Bone marrow smear
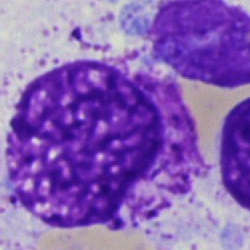 An artefact.